Bone marrow smear; cropped around one cell:
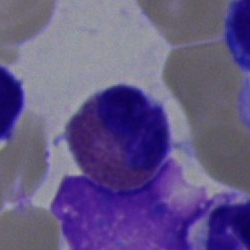 Eosinophil.